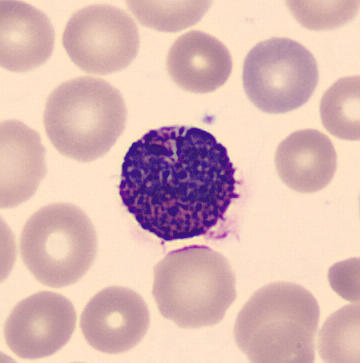Preparation: Single-cell crop · peripheral blood film.
Q: Identify the cell.
A: It is a basophil.